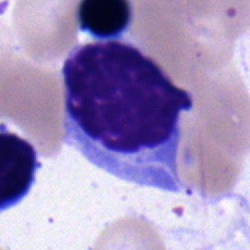

Single-cell crop from a bone marrow smear: erythroblast.